Bone marrow aspirate smear:
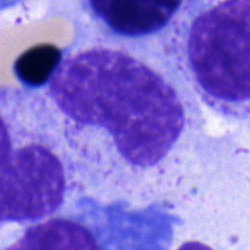 Cell type: metamyelocyte.